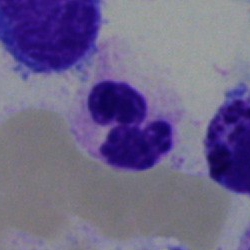

The classification is polymorphonuclear neutrophil.